Bone marrow smear
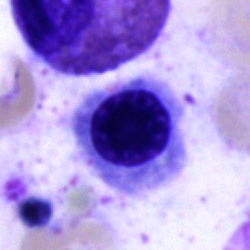
Classification — nucleated red cell.